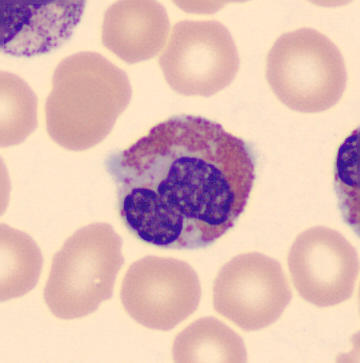 Acquisition: Peripheral blood film.

Classification — eosinophilic granulocyte.